Single-cell crop · bone marrow aspirate smear · Pappenheim-stained:
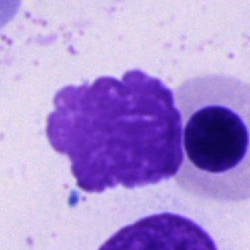 {"cell_type": "artifact"}